Peripheral blood smear
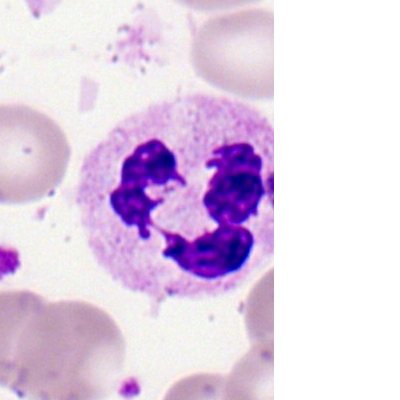 Segmented neutrophil.